Bone marrow smear: 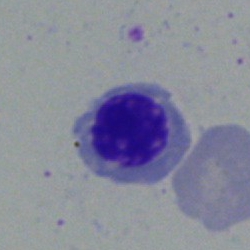
The morphological class is nucleated red cell.